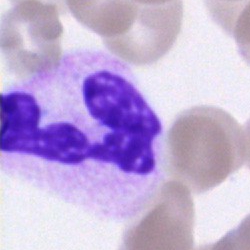The cell is segmented neutrophil.